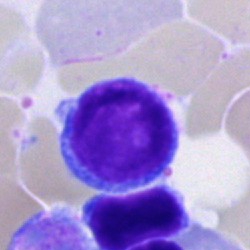Specimen: bone marrow aspirate smear.
Cell: lymphocyte.
Lineage: lymphoid.